Bone marrow smear: 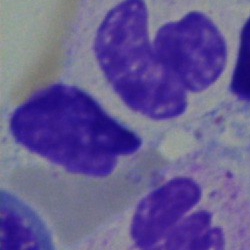
Cell at the center identified as a neutrophil (band).